Bone marrow smear · image size 250×250: 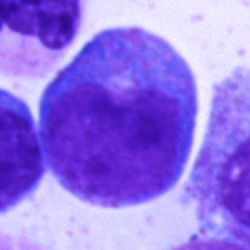 Q: What is shown here?
A: A promyelocyte.